MGG-stained · bone marrow aspirate smear — 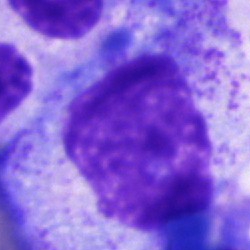

Classification: polymorphonuclear neutrophil.